Bone marrow aspirate smear
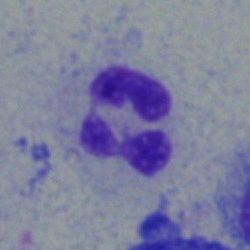 {"cell_type": "segmented neutrophil", "lineage": "myeloid"}